Brightfield microscopy, 40× oil immersion; May-Grünwald-Giemsa stain; bone marrow aspirate smear — 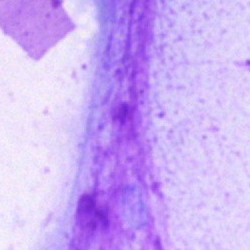

Cell — artefact.